Bone marrow smear; 40× objective, oil immersion; image size 250×250:
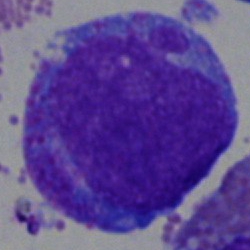Q: What type of cell is this?
A: This is a progranulocyte.